Peripheral blood film:
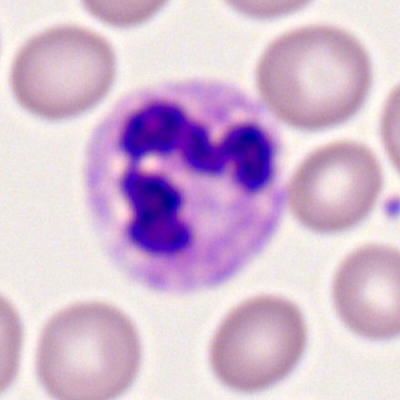Classification = neutrophil (segmented).